Bone marrow smear — 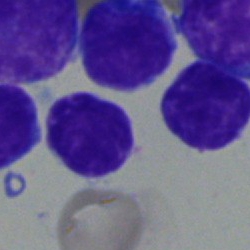Showing a lymphocyte.